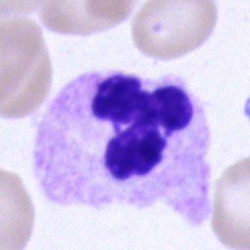 Specimen: bone marrow smear.
Classification: neutrophil (segmented).